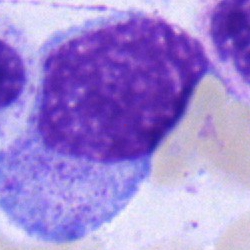Bone marrow smear showing a progranulocyte.